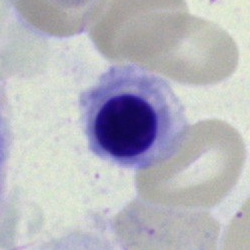

Bone marrow smear showing a nucleated red cell.